Bone marrow aspirate smear · single-cell crop.
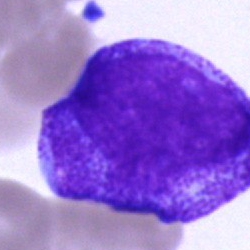

This is a promyelocyte.